Bone marrow aspirate smear — 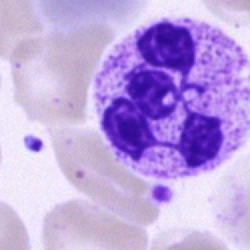Classification — neutrophil (segmented).